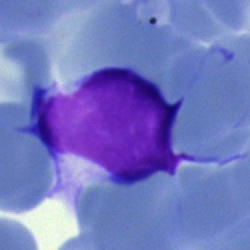
Cell type = lymphocyte.